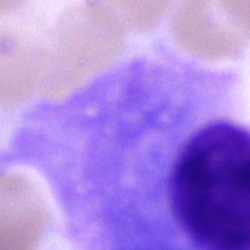 Impression → plasmacyte.